Bone marrow aspirate smear — 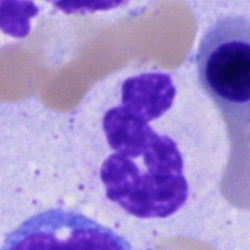 Segmented neutrophil.